Bone marrow smear · single-cell crop · May-Grünwald-Giemsa stain — 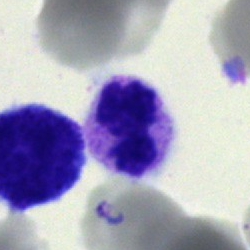Morphology — polymorphonuclear neutrophil.